Bone marrow smear. Image size 250×250.
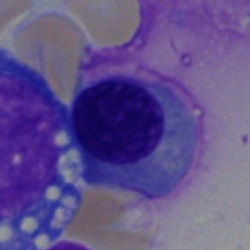The cell type is nucleated red blood cell.